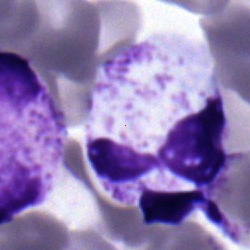Specimen: bone marrow smear.
Cell type: neutrophil (segmented).